40× oil immersion · bone marrow smear:
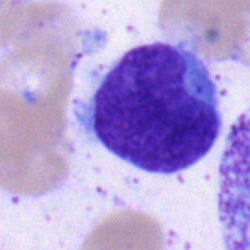

This is a hairy cell.